Bone marrow smear
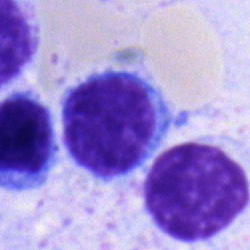 Morphology — lymphocyte.